Peripheral blood film
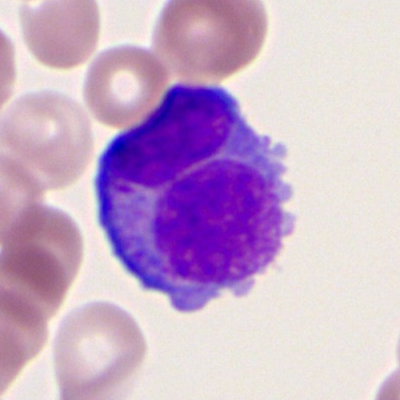
Q: Which cell type is shown here?
A: It is a bilobed-nucleus promyelocyte.